Bone marrow aspirate smear · cell of interest centered in the field: 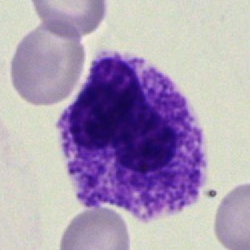 Specimen: bone marrow smear.
Classification: band-form neutrophil.
Lineage: myeloid.